Peripheral blood smear — 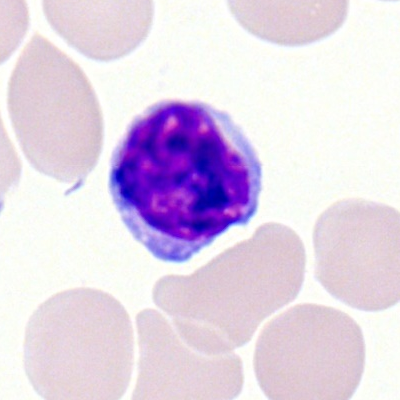Morphological class: typical lymphocyte.